M8 digital microscope (Precipoint), 100× oil immersion; peripheral blood film — 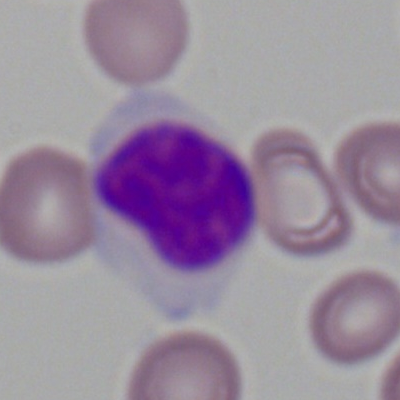

The cell shown is a typical lymphocyte.